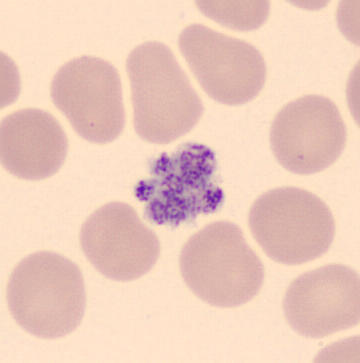 Q: What is this?
A: It is a thrombocyte.